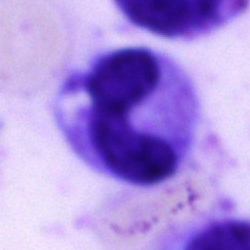
Impression → stab cell.